40× oil immersion. Single-cell crop. Bone marrow aspirate smear: 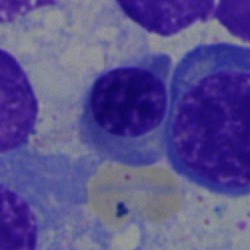

Morphological class: nucleated red blood cell.